Bone marrow smear; cropped around one cell; MGG-stained:
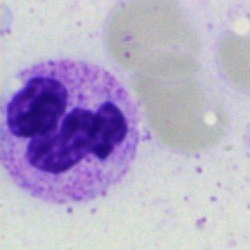Specimen: bone marrow aspirate smear.
Cell type: neutrophil (segmented).
Lineage: myeloid.